Peripheral blood film; 400 by 400 pixels: 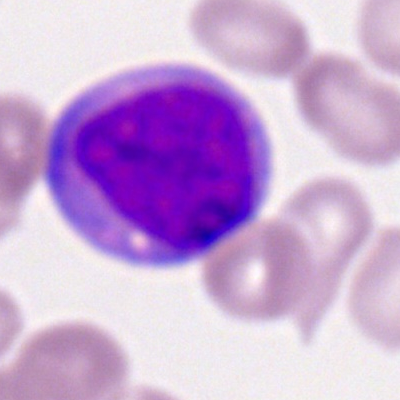Cell type = myeloid blast.